Bone marrow smear · cropped around one cell · brightfield microscopy, 40× oil immersion.
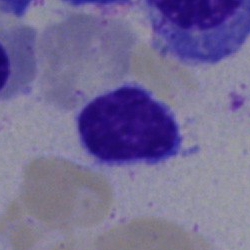

Specimen: bone marrow aspirate smear.
Cell type: lymphocyte.
Lineage: lymphoid.